Bone marrow smear:
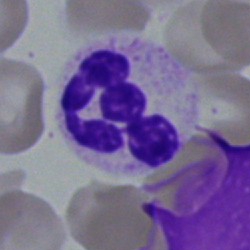

{"cell_type": "segmented neutrophil", "lineage": "myeloid"}